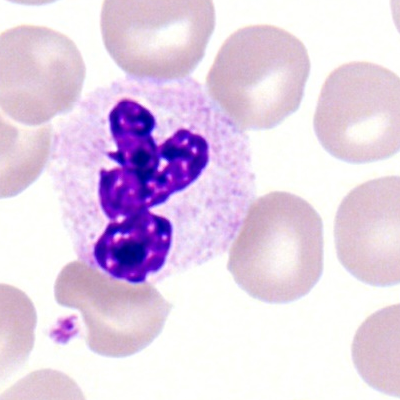Morphological class = polymorphonuclear neutrophil.